MGG-stained. Bone marrow aspirate smear: 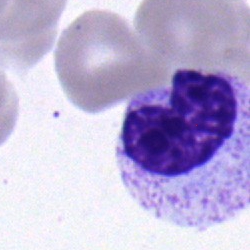

The morphological class is metamyelocyte.